Bone marrow aspirate smear.
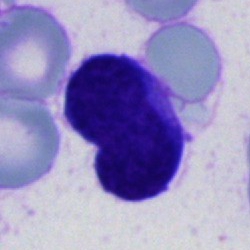Showing an unidentifiable cell.